Bone marrow aspirate smear.
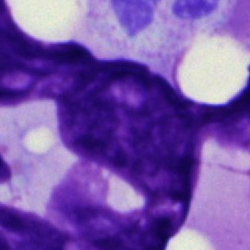

Cell: artefact.